Bone marrow smear: 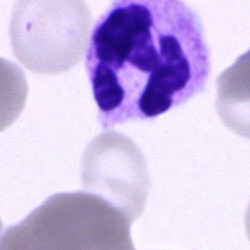

Morphology — segmented neutrophil.